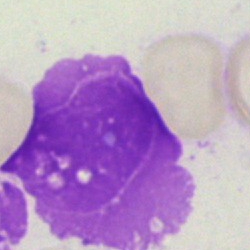Impression — artifact.